Bone marrow aspirate smear: 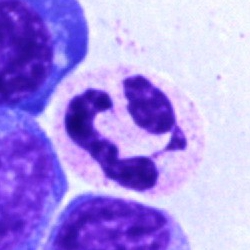

Showing a segmented neutrophil.